Romanowsky-type stain. Peripheral blood smear — 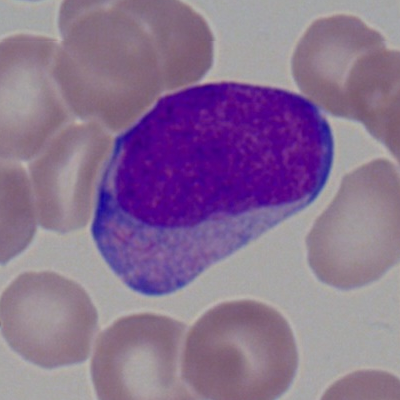Cell — myeloid blast.